Bone marrow smear: 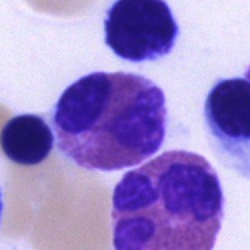 Classification — eosinophilic granulocyte.